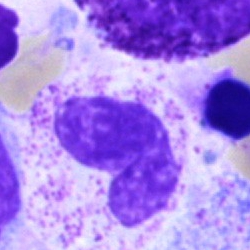

Morphology consistent with a band-form neutrophil.